Bone marrow aspirate smear. MGG-stained: 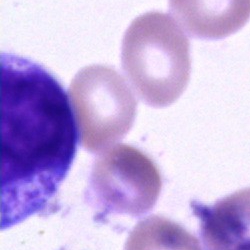
Q: What is the morphological classification of this cell?
A: It is an unidentifiable cell.